Bone marrow aspirate smear · single-cell crop
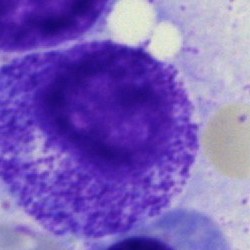 Q: What is shown here?
A: A myelocyte.